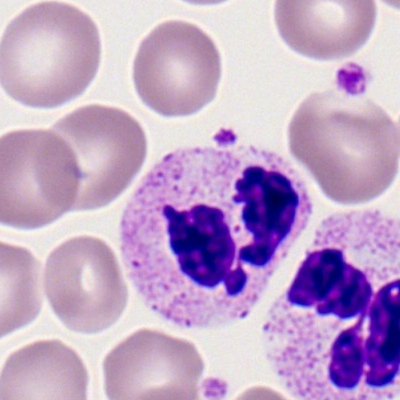 The cell shown is a polymorphonuclear neutrophil.